Image size 250×250. 40× objective, oil immersion. Bone marrow aspirate smear:
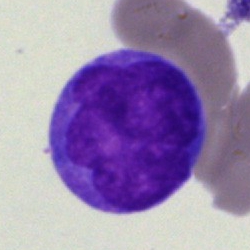Specimen: bone marrow smear.
Morphological class: blast.